Peripheral blood smear. CellaVision DM96 digital cell image:
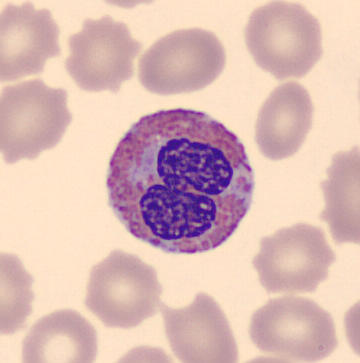

An eosinophilic granulocyte.